Bone marrow smear — 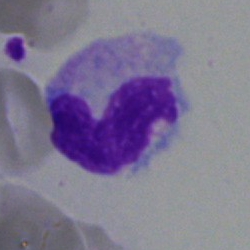 Specimen: bone marrow aspirate smear.
Cell: polymorphonuclear neutrophil.
Lineage: myeloid.